Bone marrow smear: 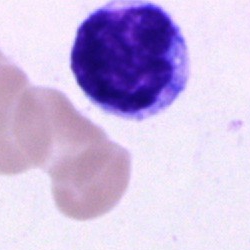
The cell shown is a lymphocyte.